Bone marrow aspirate smear:
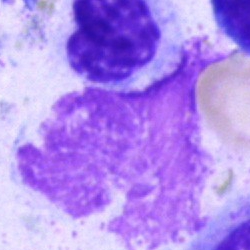

Q: What is shown here?
A: It is an artifact.